Bone marrow aspirate smear
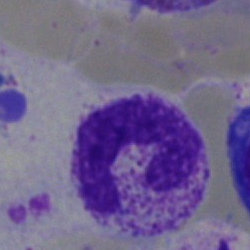

This is a stab cell.